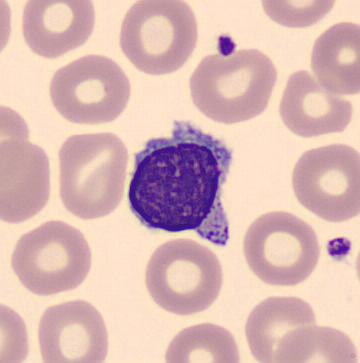Acquisition: Peripheral blood film.

Q: What is this?
A: It is a lymphocyte.